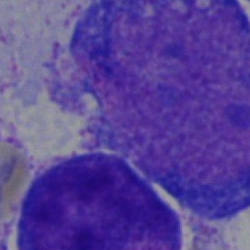 Showing an artifact.